Bone marrow smear: 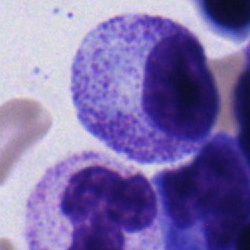
Impression — myelocyte.